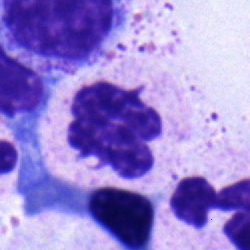 A neutrophil (segmented).